May-Grünwald-Giemsa/Pappenheim stain. Bone marrow smear. 250 by 250 pixels
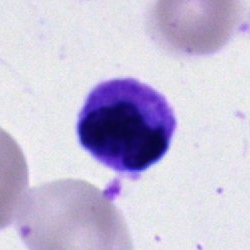

Morphological class — segmented neutrophil.